Field centered on one cell. Bone marrow aspirate smear. Image size 250×250: 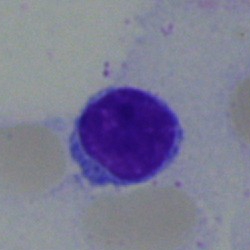

Morphological class — lymphocyte.